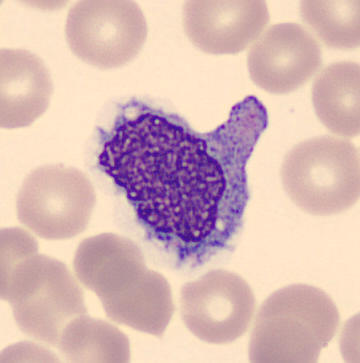
Image: Cropped around one cell · peripheral blood smear · 360 by 363 pixels. The cell shown is a monocyte.